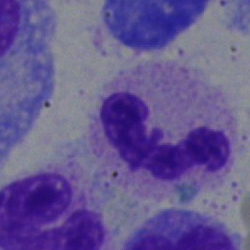
Q: What is the morphological classification of this cell?
A: This is a neutrophil (segmented).